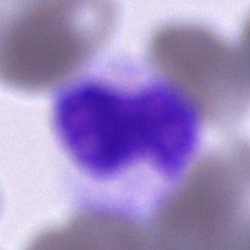Morphological class = unidentifiable cell.